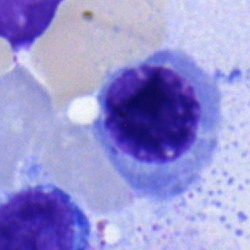Morphology — normoblast.